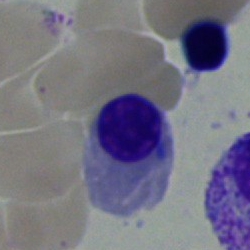

Morphological class: nucleated red blood cell.